Bone marrow smear; single-cell crop:
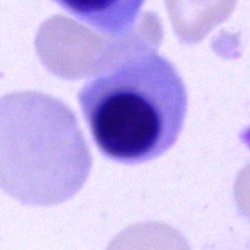Morphological class — nucleated red blood cell.